Peripheral blood film.
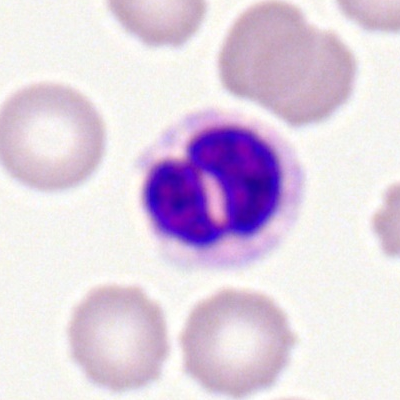 Morphology → segmented neutrophil.